Bone marrow smear — 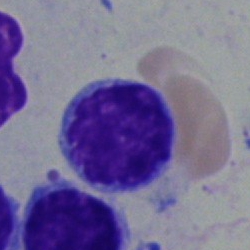Classification = lymphocyte.